Bone marrow aspirate smear — 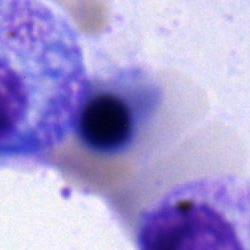

Specimen: bone marrow aspirate smear.
Morphological class: erythroblast.